Bone marrow aspirate smear. 250×250.
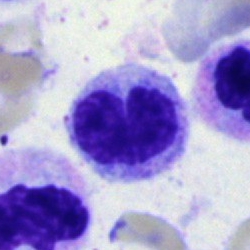

This is a neutrophil (band).